Peripheral blood film
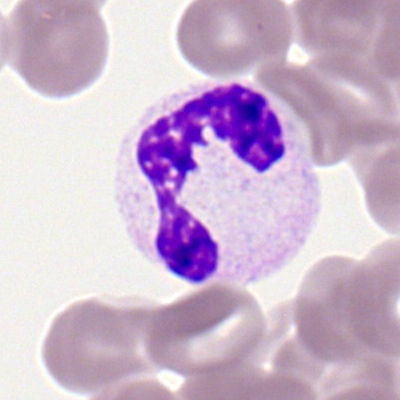

Classification = segmented neutrophil.